Peripheral blood smear: 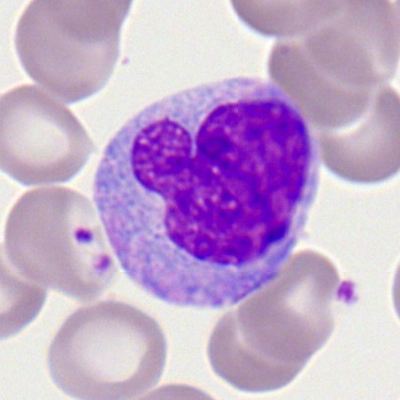

Morphology consistent with a monocyte.